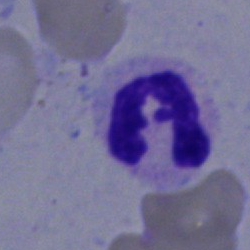
Morphology → polymorphonuclear neutrophil.